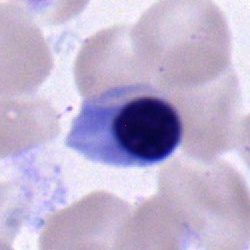Q: What type of cell is this?
A: An erythroblast.